Bone marrow aspirate smear:
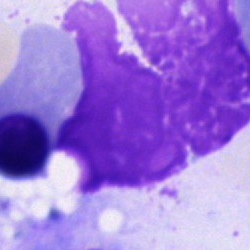Q: What is shown here?
A: This is an artefact.